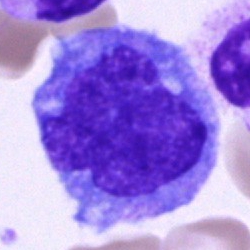

A monocyte on a bone marrow smear.